Bone marrow smear. May-Grünwald-Giemsa stain
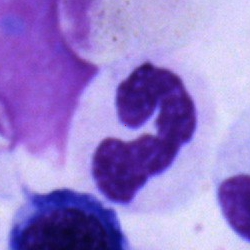 Classification: polymorphonuclear neutrophil.